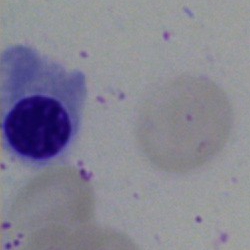 Cell at the center identified as a normoblast.